Bone marrow aspirate smear. May-Grünwald-Giemsa stain — 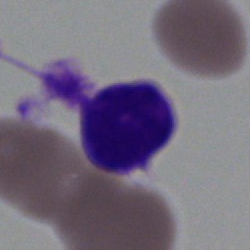 Impression — lymphocyte.